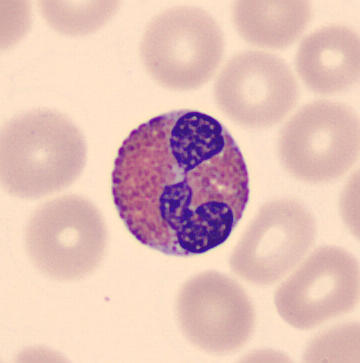

Morphological class — eosinophilic granulocyte.